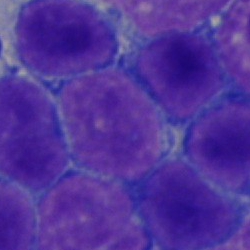
Specimen: bone marrow aspirate smear.
Cell type: lymphocyte.
Lineage: lymphoid.